Bone marrow smear — 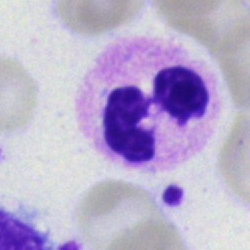
Showing a neutrophil (segmented).